May-Grünwald-Giemsa stain; bone marrow smear; 250 by 250 pixels: 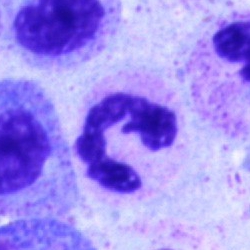 Impression → polymorphonuclear neutrophil.